Bone marrow aspirate smear.
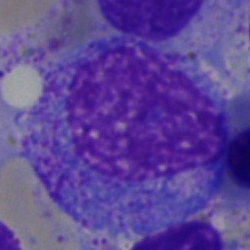
Showing a progranulocyte.